Bone marrow aspirate smear: 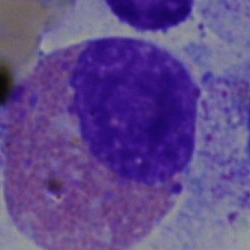 Q: What cell is this?
A: Eosinophilic granulocyte.